40× oil immersion · bone marrow smear
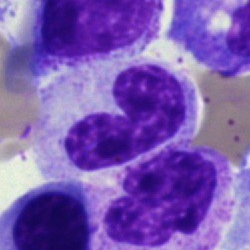 Stab cell.